Image size 250×250. MGG-stained. Bone marrow smear
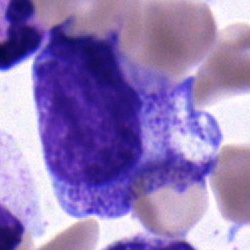

This is a progranulocyte.